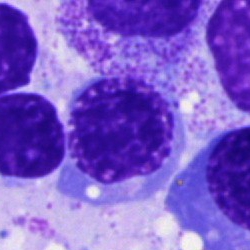
A nucleated red blood cell on a bone marrow smear.